Bone marrow aspirate smear:
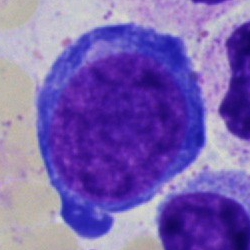

Classification: pronormoblast.